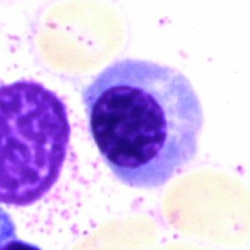 Morphological class = nucleated red blood cell.